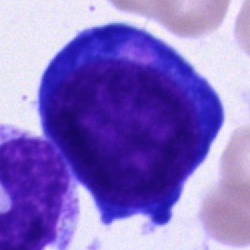Bone marrow smear showing a pronormoblast.